Bone marrow smear · May-Grünwald-Giemsa stain — 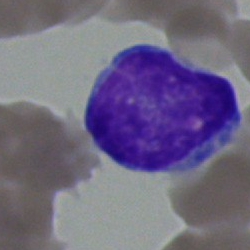Specimen: bone marrow smear.
Classification: blast cell.